Bone marrow aspirate smear. 250 by 250 pixels. Pappenheim-stained:
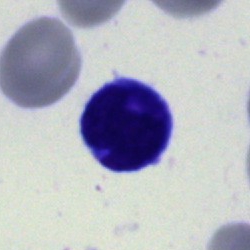 {"cell_type": "blast cell"}